Bone marrow aspirate smear: 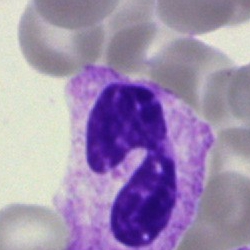 {"cell_type": "neutrophil (segmented)", "lineage": "myeloid"}